40× oil immersion; bone marrow smear.
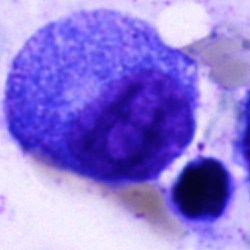
Progranulocyte.